Bone marrow smear · field centered on one cell
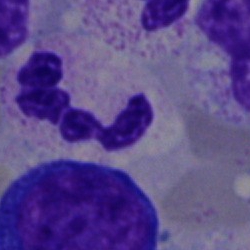

Classification = neutrophil (segmented).